Bone marrow aspirate smear · May-Grünwald-Giemsa/Pappenheim stain.
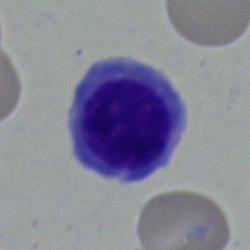 Q: What type of cell is this?
A: A normoblast.